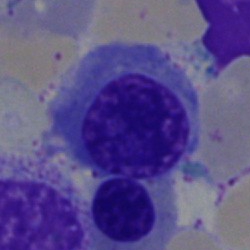 A normoblast on a bone marrow smear.